250 by 250 pixels; bone marrow smear: 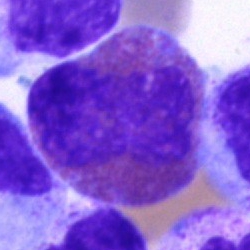

Specimen: bone marrow aspirate smear.
Cell: eosinophilic granulocyte.
Lineage: myeloid.